May-Grünwald-Giemsa/Pappenheim stain · 40× objective, oil immersion · bone marrow aspirate smear.
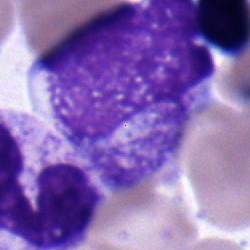 Myelocyte.